Peripheral blood film — 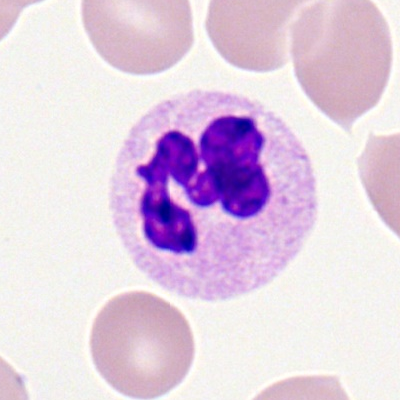 Showing a neutrophil (segmented).